Cropped around one cell. Bone marrow aspirate smear. Brightfield, 40× oil-immersion objective — 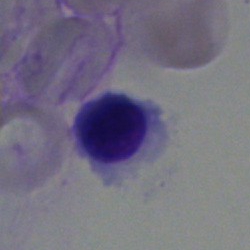

Q: What is the morphological classification of this cell?
A: A normoblast.